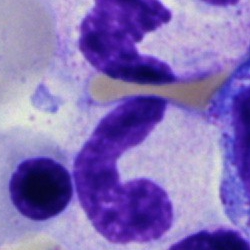

The cell is band-form neutrophil.